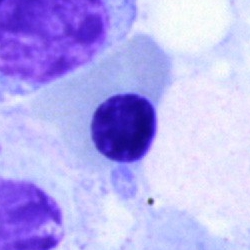Q: What type of cell is this?
A: It is an erythroblast.